Bone marrow aspirate smear · Pappenheim-stained — 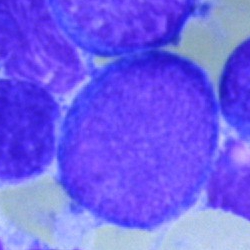
Cell = blast cell.